Cell of interest centered in the field; bone marrow smear:
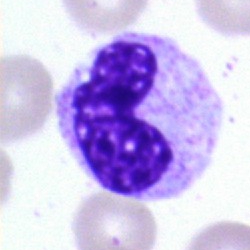Morphology → band-form neutrophil.